Brightfield, 40× oil-immersion objective · bone marrow aspirate smear: 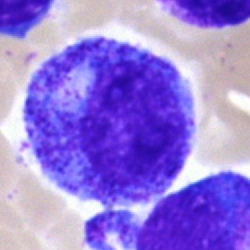 {"cell_type": "promyelocyte", "lineage": "myeloid"}